Bone marrow smear: 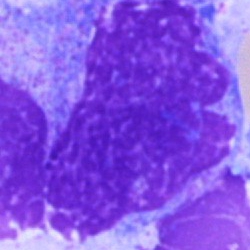
The cell shown is an artefact.